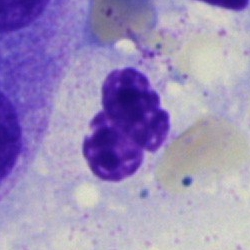
Cell at the center identified as a polymorphonuclear neutrophil.